40× objective, oil immersion · bone marrow aspirate smear — 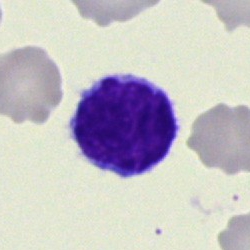 Q: Which cell type is shown here?
A: A lymphocyte.